Bone marrow aspirate smear: 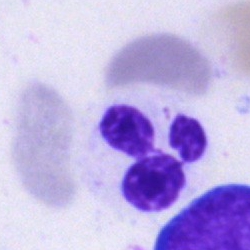

Neutrophil (segmented).